Bone marrow aspirate smear
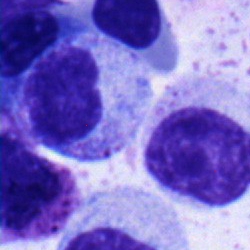
{"cell_type": "metamyelocyte"}